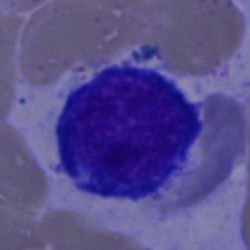 Cell — nucleated red blood cell.